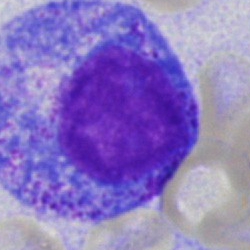 A progranulocyte on a bone marrow smear.